Bone marrow smear
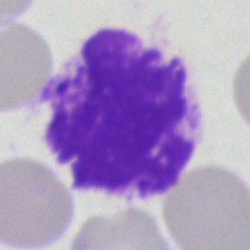 Specimen: bone marrow smear.
Cell type: artifact.